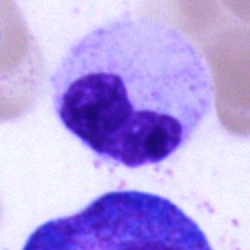 Specimen: bone marrow aspirate smear.
Morphological class: metamyelocyte.
Lineage: myeloid.